Bone marrow smear; image size 250×250: 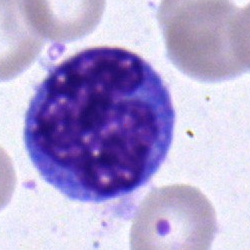Morphology consistent with a monocyte.